Bone marrow aspirate smear. MGG-stained. Brightfield microscopy, 40× oil immersion — 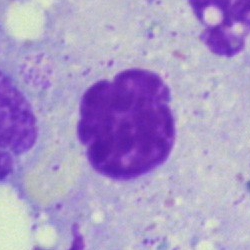 Morphology → artifact.